Bone marrow aspirate smear. Cropped around one cell — 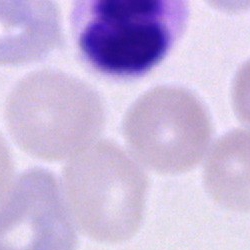
Specimen: bone marrow aspirate smear.
Morphological class: artifact.